Peripheral blood film
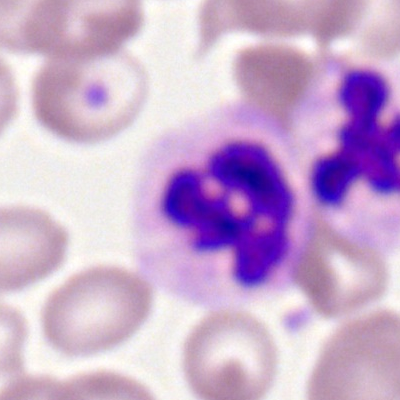

Q: What is shown here?
A: It is a polymorphonuclear neutrophil.